Bone marrow aspirate smear — 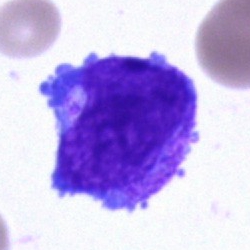 This is a blast.